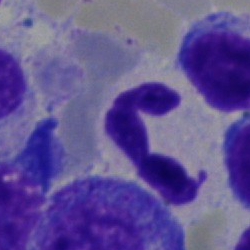 Cell — polymorphonuclear neutrophil.